Bone marrow aspirate smear. Cropped around one cell.
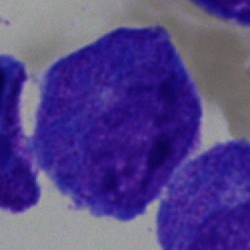

{"cell_type": "progranulocyte", "lineage": "myeloid"}